Bone marrow smear
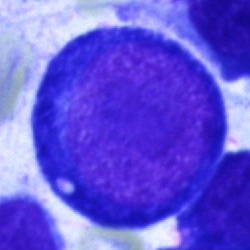
Specimen: bone marrow smear.
Cell: proerythroblast.
Lineage: erythroid.